Peripheral blood smear: 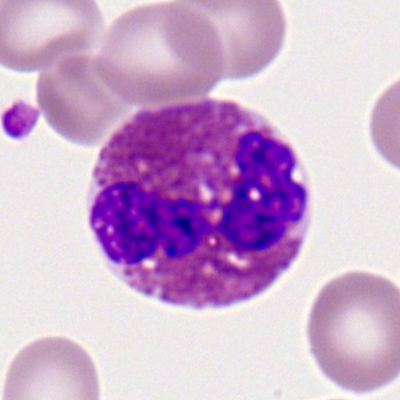 This is an eosinophil.